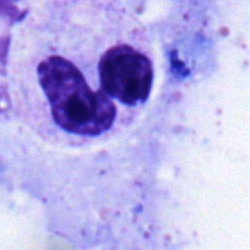
Q: What cell is this?
A: This is a polymorphonuclear neutrophil.